Bone marrow aspirate smear — 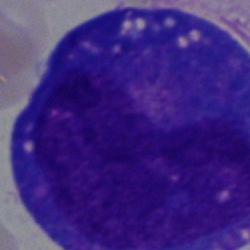
Classification = blast.